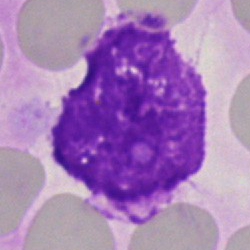This is an artifact.